Pappenheim-stained · bone marrow aspirate smear: 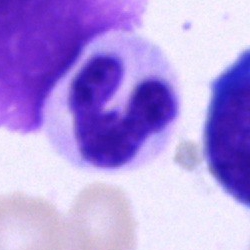

Specimen: bone marrow aspirate smear.
Classification: polymorphonuclear neutrophil.